Bone marrow aspirate smear — 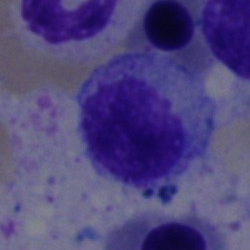 Classification — promyelocyte.